Bone marrow smear.
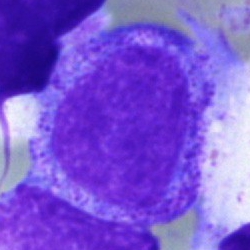 Cell: myelocyte.